Bone marrow smear: 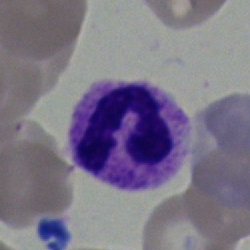

Morphological class — neutrophil (segmented).